MGG-stained. Bone marrow smear. Brightfield, 40× oil-immersion objective.
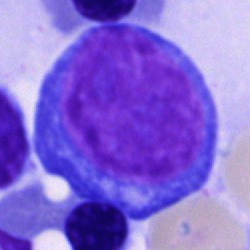

Cell at the center identified as a blast.